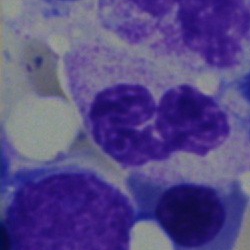 Impression — neutrophil (segmented).